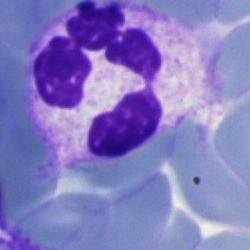Cell type = polymorphonuclear neutrophil.